Bone marrow smear:
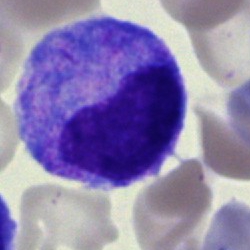
The morphological class is myelocyte.